Image size 250×250. Bone marrow smear — 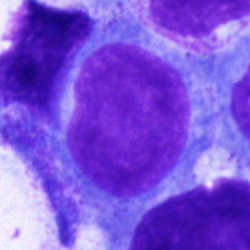
The cell shown is a blast.